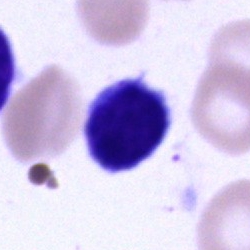Q: Identify the cell.
A: It is a lymphocyte.